Bone marrow aspirate smear; brightfield microscopy, 40× oil immersion:
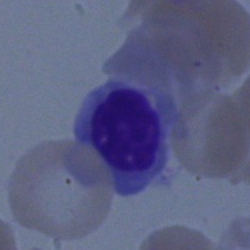
Morphological class: nucleated red cell.